Bone marrow smear · field centered on one cell — 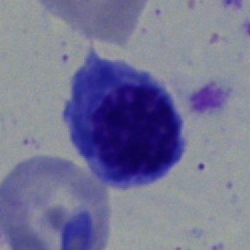Morphology — normoblast.